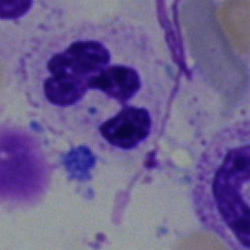 Q: What is the morphological classification of this cell?
A: A segmented neutrophil.